Bone marrow aspirate smear:
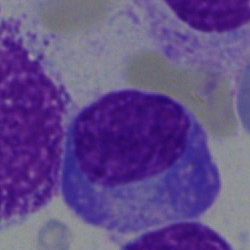 Q: What is shown here?
A: Plasma cell.